Image size 250×250 · 40× oil immersion · bone marrow smear
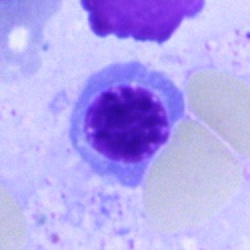

Q: Which cell type is shown here?
A: A normoblast.